Bone marrow smear:
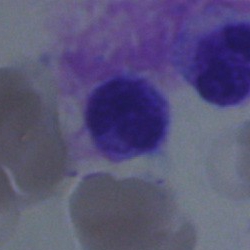 The cell is band neutrophil.